Bone marrow smear — 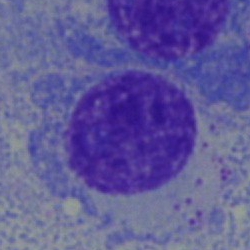
Specimen: bone marrow smear.
Morphological class: plasma cell.
Lineage: lymphoid.